Peripheral blood film · M8 digital microscope (Precipoint), 100× oil immersion.
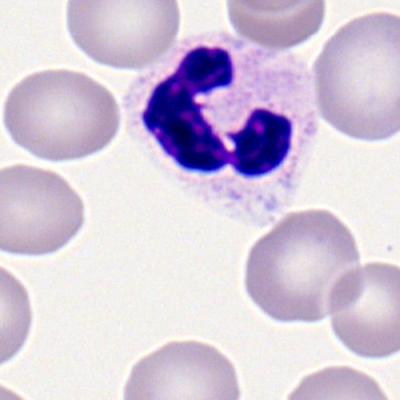A neutrophil (segmented).